Single-cell crop. Bone marrow smear:
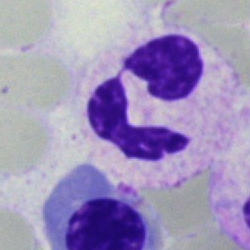

A neutrophil (segmented).